Bone marrow smear; May-Grünwald-Giemsa/Pappenheim stain: 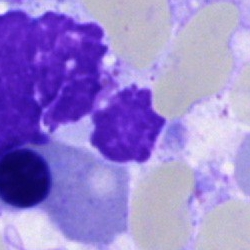

Morphological class: artefact.